Bone marrow smear
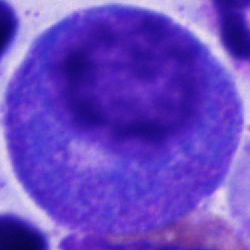
Cell type = promyelocyte.